Bone marrow smear.
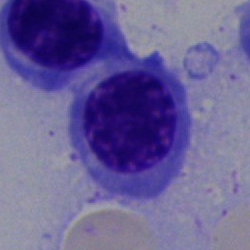Specimen: bone marrow aspirate smear.
Cell: nucleated red blood cell.